Bone marrow aspirate smear. May-Grünwald-Giemsa/Pappenheim stain
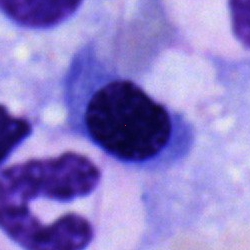

Classification: normoblast.